Bone marrow aspirate smear. 250×250: 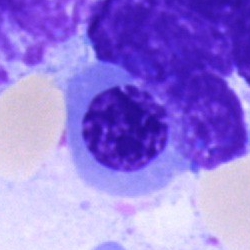

Cell type = erythroblast.